Bone marrow smear · brightfield microscopy, 40× oil immersion.
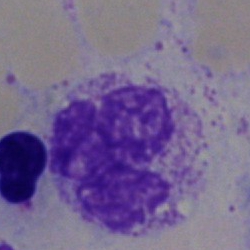Morphology consistent with an artefact.